Bone marrow smear; MGG-stained — 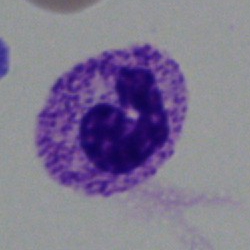

Cell = neutrophil (segmented).